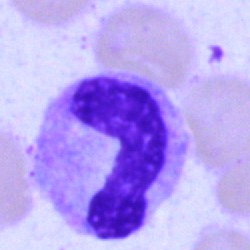Specimen: bone marrow smear.
Classification: stab cell.
Lineage: myeloid.